Field centered on one cell; bone marrow aspirate smear — 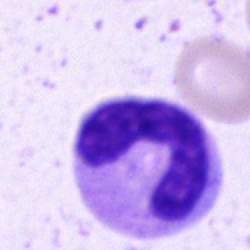Q: What is shown here?
A: This is a neutrophil (band).